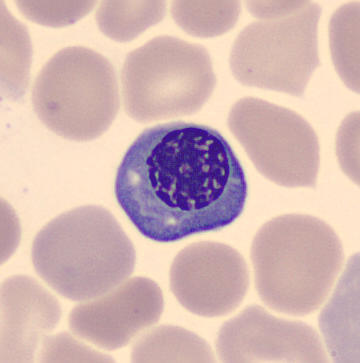

The cell shown is a normoblast.